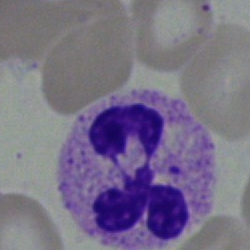 Specimen: bone marrow aspirate smear.
Classification: polymorphonuclear neutrophil.